Bone marrow smear.
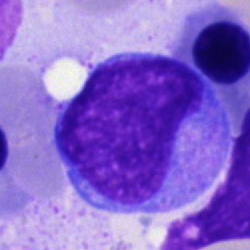Specimen: bone marrow smear.
Cell type: blast.